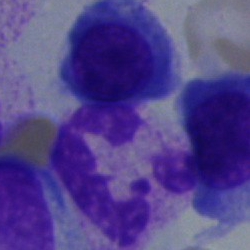

{"cell_type": "polymorphonuclear neutrophil"}